Bone marrow aspirate smear. Brightfield microscopy, 40× oil immersion:
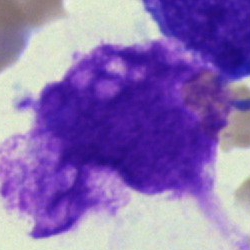

The cell type is artifact.